Bone marrow smear — 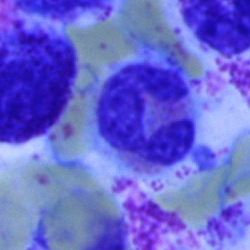
Impression → neutrophil (segmented).